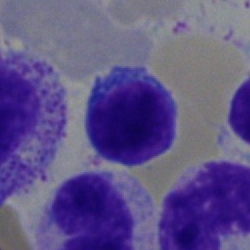 Q: What is the morphological classification of this cell?
A: It is a lymphocyte.